Bone marrow aspirate smear:
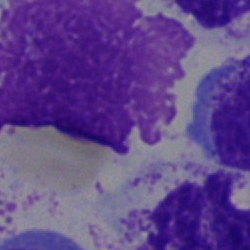 Morphology consistent with an artifact.